250×250 px · bone marrow smear.
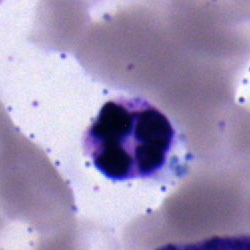The cell shown is a neutrophil (segmented).